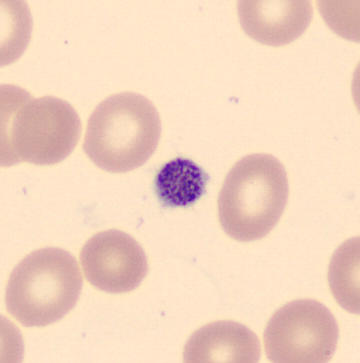{"cell_type": "platelet (thrombocyte)"}